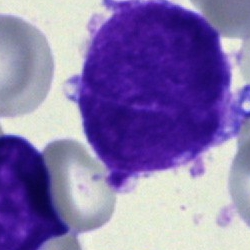

A blast.